Peripheral blood film:
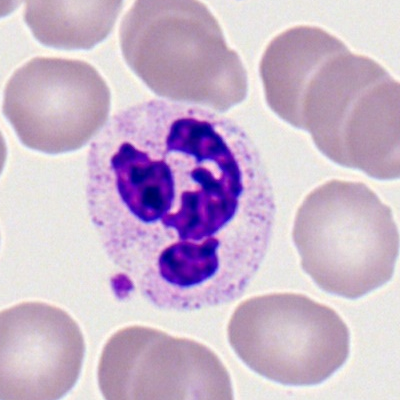 Q: Identify the cell.
A: Polymorphonuclear neutrophil.